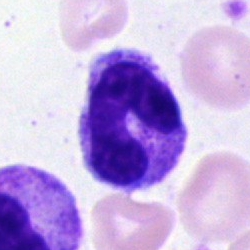
Cell: stab cell.